Bone marrow smear.
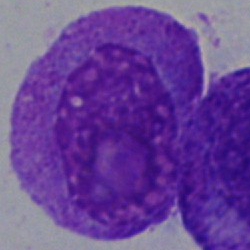
Specimen: bone marrow smear.
Morphological class: promyelocyte.
Lineage: myeloid.